Bone marrow smear.
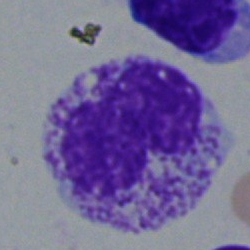
Q: What is the morphological classification of this cell?
A: Metamyelocyte.